Bone marrow smear. MGG-stained: 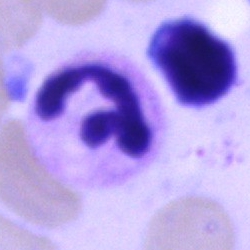

Polymorphonuclear neutrophil.